Field centered on one cell · bone marrow aspirate smear — 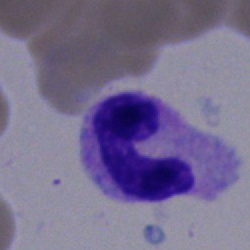 Classification = stab cell.